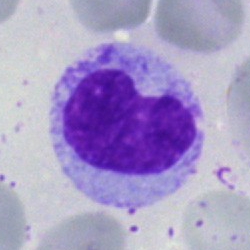
Cell type: metamyelocyte.